Bone marrow smear. Cropped around one cell. 40× oil immersion — 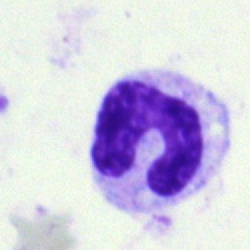
Q: Identify the cell.
A: Stab cell.